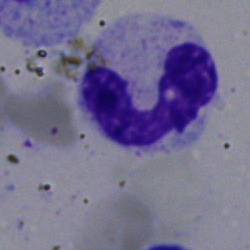 Q: What type of cell is this?
A: It is a polymorphonuclear neutrophil.